Single-cell crop. Bone marrow smear: 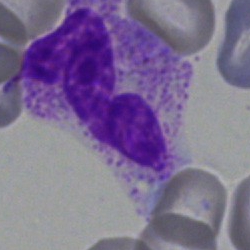Cell = neutrophil (band).